Peripheral blood smear — 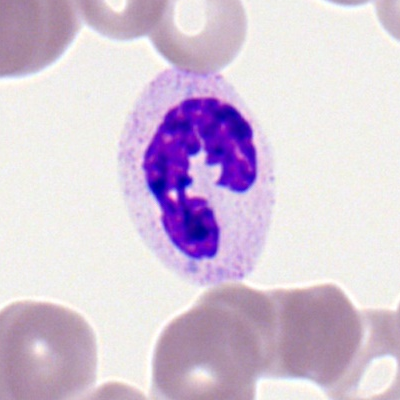 Classification = polymorphonuclear neutrophil.